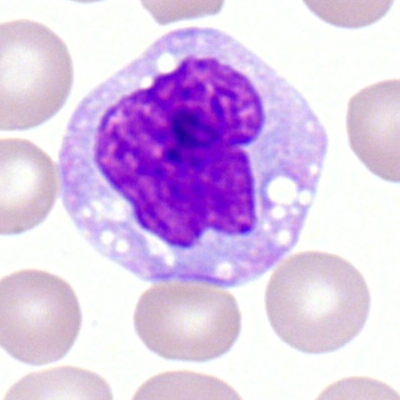
The classification is monocyte.